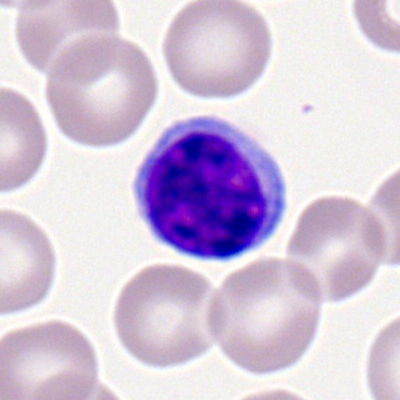Specimen: peripheral blood film.
Classification: lymphocyte.
Lineage: lymphoid.